Brightfield, 40× oil-immersion objective · bone marrow smear:
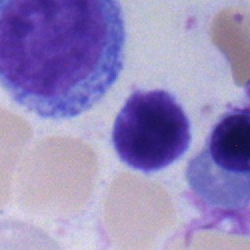 Q: What type of cell is this?
A: Lymphocyte.